250×250 px · bone marrow aspirate smear: 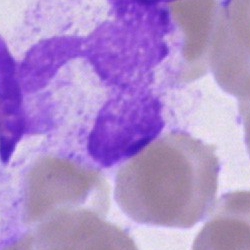
The cell is artefact.